Bone marrow aspirate smear; 250×250 px:
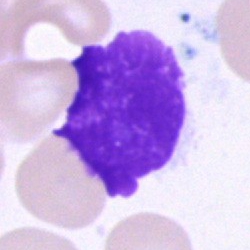 Morphology consistent with an artifact.